Bone marrow aspirate smear:
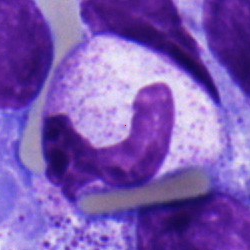

Q: Which cell type is shown here?
A: It is a neutrophil (band).